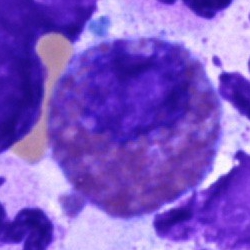
Cell type — eosinophilic granulocyte.